Bone marrow smear
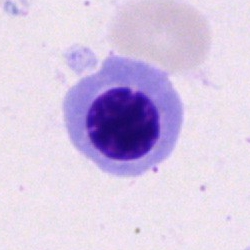 Specimen: bone marrow aspirate smear.
Classification: normoblast.